Bone marrow smear.
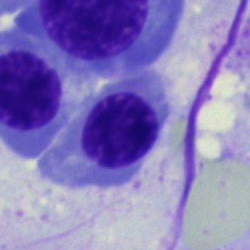 Classification = nucleated red cell.